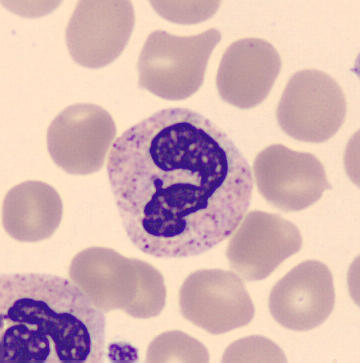

Identified as a segmented neutrophil.

Peripheral blood film.